Bone marrow smear · 40× oil immersion
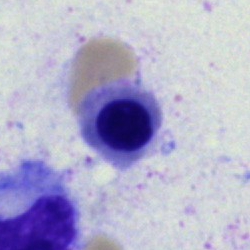

Cell type = erythroblast.